Bone marrow aspirate smear; 250×250; brightfield, 40× oil-immersion objective — 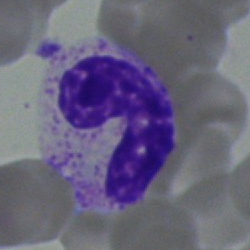

Cell: band neutrophil.